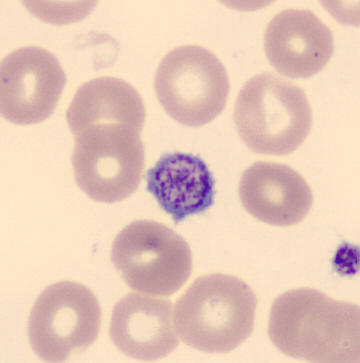
Morphology — platelet.